Bone marrow aspirate smear: 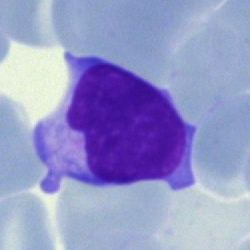

Cell — lymphocyte.